Peripheral blood film · brightfield, 100× oil-immersion objective — 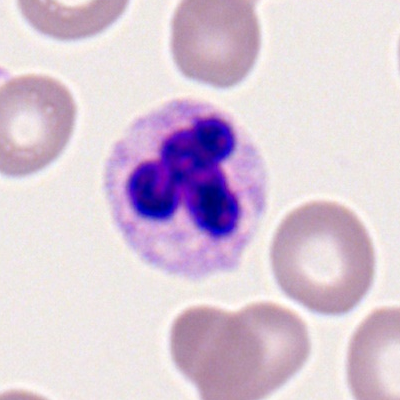Impression — segmented neutrophil.